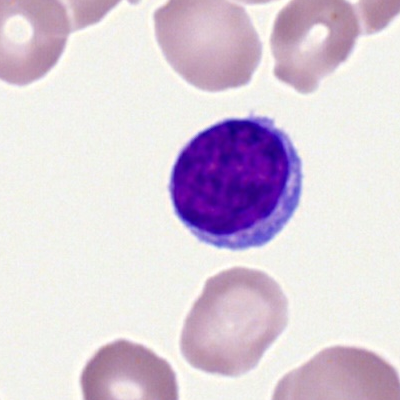 The cell type is typical lymphocyte.